Bone marrow aspirate smear; cropped around one cell — 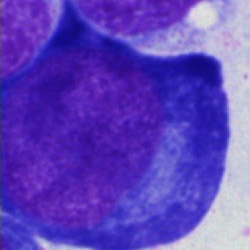
{"cell_type": "proerythroblast", "lineage": "erythroid"}